Cropped around one cell; bone marrow smear; 40× objective, oil immersion:
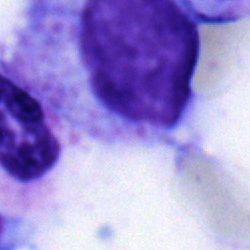 Q: What type of cell is this?
A: Myelocyte.